Bone marrow aspirate smear — 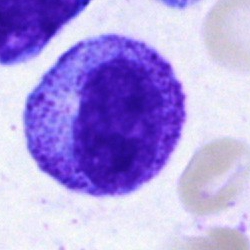

Q: What cell is this?
A: This is a myelocyte.